Pappenheim-stained · bone marrow smear.
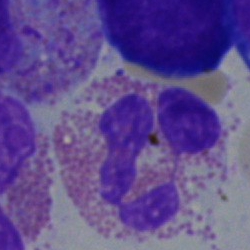

Specimen: bone marrow aspirate smear.
Cell type: eosinophilic granulocyte.
Lineage: myeloid.